Peripheral blood film.
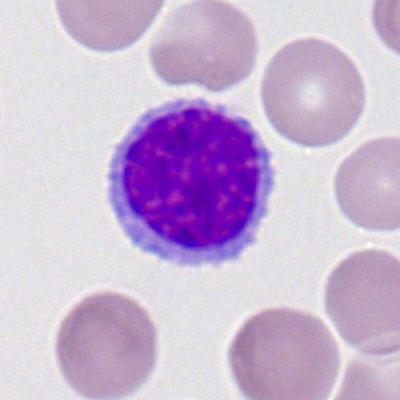Showing a lymphocyte.